250 by 250 pixels · bone marrow smear · field centered on one cell — 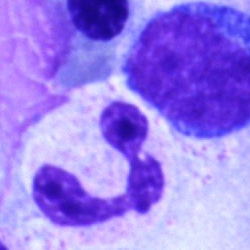

Classification: polymorphonuclear neutrophil.